Single-cell crop · bone marrow smear · brightfield, 40× oil-immersion objective
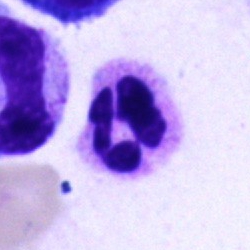{"cell_type": "neutrophil (segmented)", "lineage": "myeloid"}